Brightfield microscopy, 40× oil immersion; bone marrow aspirate smear:
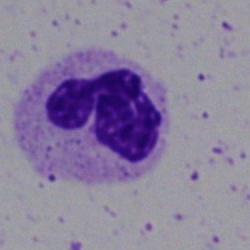

Q: What is shown here?
A: Segmented neutrophil.